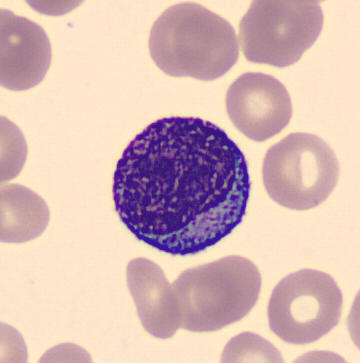
Q: What is shown here?
A: It is a progranulocyte.

CellaVision DM96 digital cell image · peripheral blood smear.